Peripheral blood film: 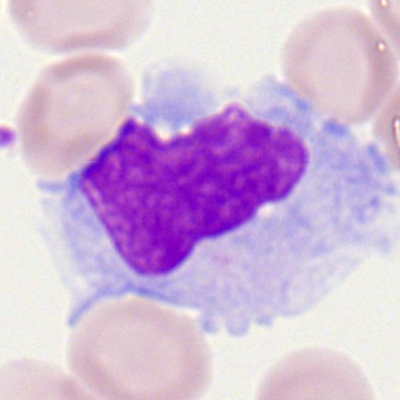 Morphological class — monocyte.